Peripheral blood smear. M8 digital microscope (Precipoint), 100× oil immersion
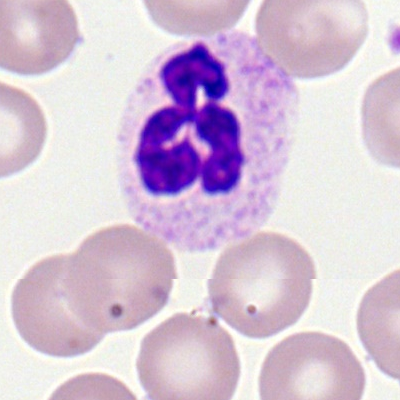

Q: Which cell type is shown here?
A: It is a polymorphonuclear neutrophil.